250×250; bone marrow smear — 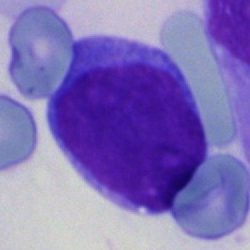

Cell = blast.